Romanowsky-stained. 400×400. Peripheral blood smear
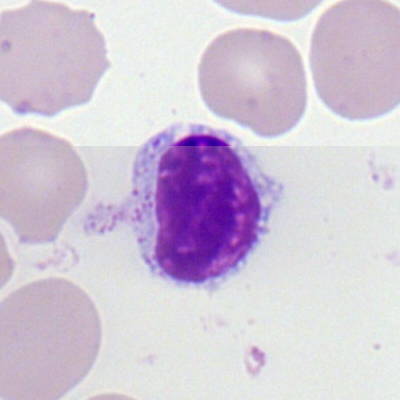
Specimen: peripheral blood smear.
Cell: lymphocyte.
Lineage: lymphoid.